Peripheral blood film.
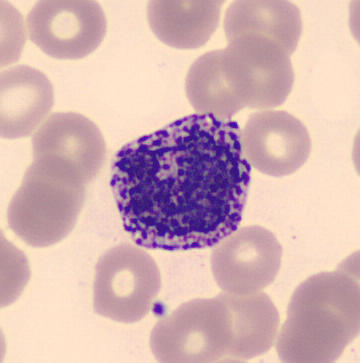
Cell type: basophilic granulocyte.